Bone marrow aspirate smear · May-Grünwald-Giemsa/Pappenheim stain: 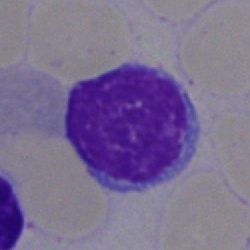

The classification is lymphocyte.